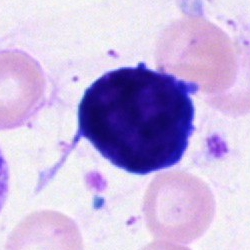 Classification = lymphocyte.